Bone marrow smear
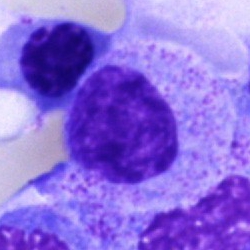

Q: What cell is this?
A: It is a myelocyte.